Bone marrow smear:
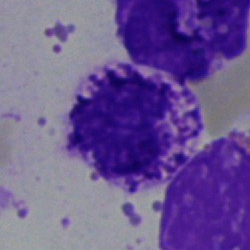A basophil.